Bone marrow smear · field centered on one cell — 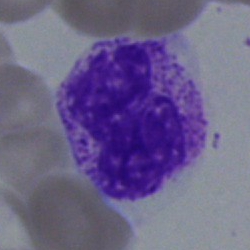 Specimen: bone marrow aspirate smear.
Classification: neutrophil (band).